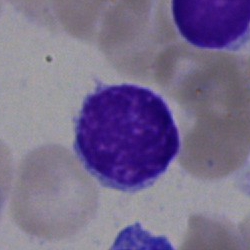
Specimen: bone marrow aspirate smear.
Cell type: lymphocyte.
Lineage: lymphoid.